Bone marrow aspirate smear · image size 250×250 — 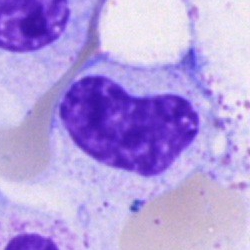
Specimen: bone marrow smear.
Cell: metamyelocyte.